Pappenheim-stained; bone marrow aspirate smear: 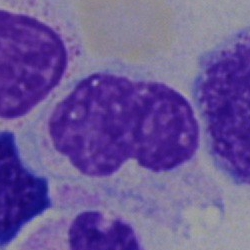
Q: Identify the cell.
A: It is a metamyelocyte.